Bone marrow smear
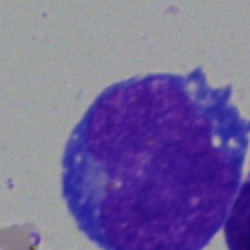 Cell at the center identified as a blast.